Bone marrow smear; field centered on one cell; MGG-stained — 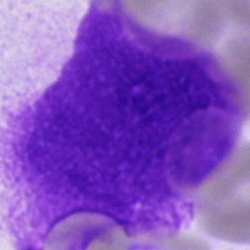 Cell type: artifact.